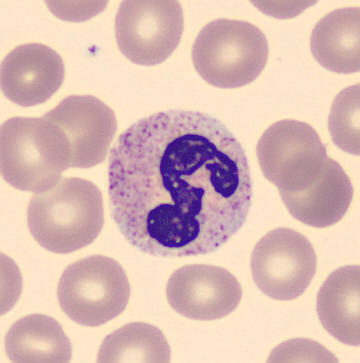Identified as a segmented neutrophil.
May Grünwald-Giemsa stain; image size 360×363; peripheral blood film.